Romanowsky-type stain. Peripheral blood smear
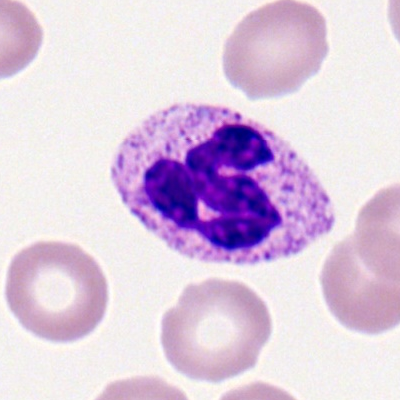 {"cell_type": "segmented neutrophil", "lineage": "myeloid"}